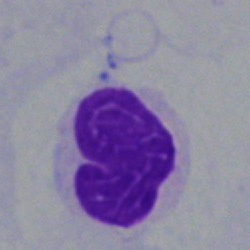

Bone marrow aspirate smear, cell at the center — blast.